Bone marrow aspirate smear.
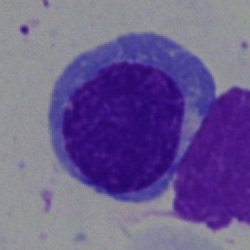Cell at the center identified as an erythroblast.